40× oil immersion. Bone marrow smear:
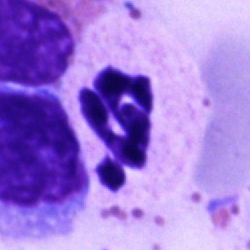 Specimen: bone marrow aspirate smear.
Morphological class: polymorphonuclear neutrophil.
Lineage: myeloid.